Bone marrow aspirate smear · brightfield microscopy, 40× oil immersion — 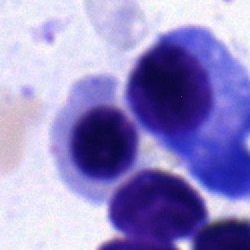
Erythroblast.